Peripheral blood smear. Brightfield, 100× oil-immersion objective. 400×400 px.
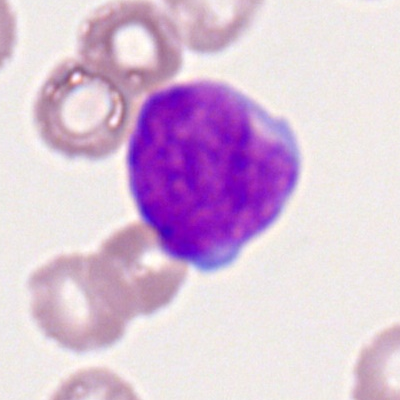

Classification: myeloid blast.